Bone marrow aspirate smear. 40× oil immersion. Pappenheim-stained — 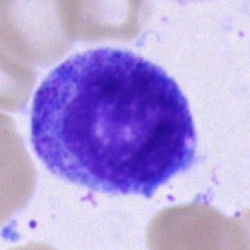
This is a promyelocyte.